Bone marrow smear · single-cell crop:
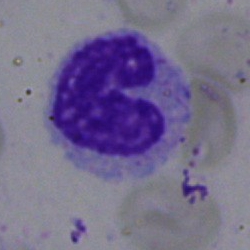 Cell type — neutrophil (band).